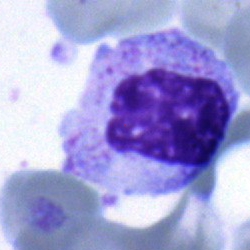

Q: Identify the cell.
A: Band-form neutrophil.